Peripheral blood smear.
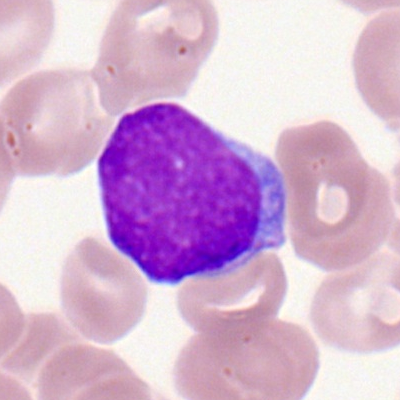{"cell_type": "typical lymphocyte"}